Bone marrow smear: 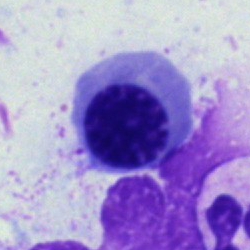Cell type = normoblast.